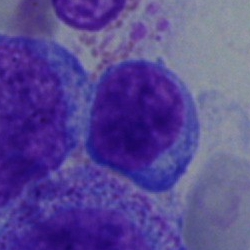

Q: What cell is this?
A: Lymphocyte.